Bone marrow aspirate smear: 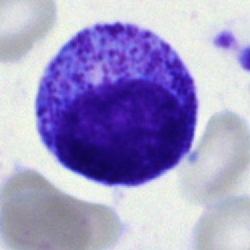

Specimen: bone marrow smear.
Cell: myelocyte.